Bone marrow aspirate smear. Image size 250×250.
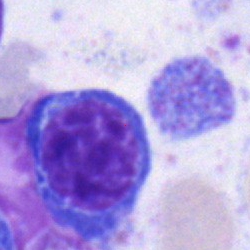
Morphology consistent with a normoblast.